Image size 250×250 · bone marrow smear · MGG-stained
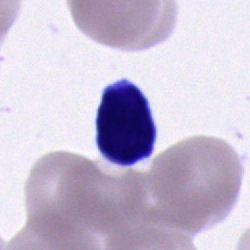Morphology consistent with a lymphocyte.